Bone marrow aspirate smear:
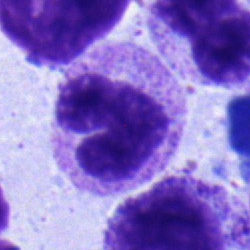Specimen: bone marrow smear.
Cell type: band neutrophil.
Lineage: myeloid.